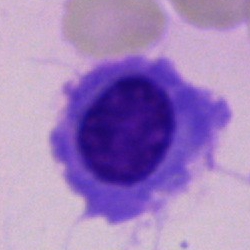 Artefact.